Bone marrow smear. 40× objective, oil immersion
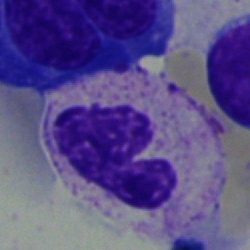Classification: band neutrophil.